Bone marrow aspirate smear; May-Grünwald-Giemsa/Pappenheim stain:
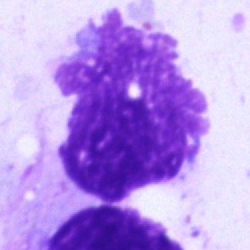

This is an artifact.